Bone marrow aspirate smear:
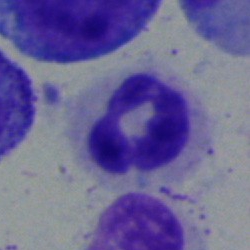

Morphology consistent with a polymorphonuclear neutrophil.